Bone marrow smear
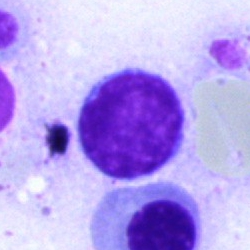Morphological class: lymphocyte.